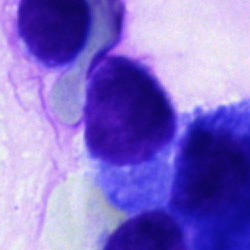
Specimen: bone marrow aspirate smear.
Morphological class: lymphocyte.